40× objective, oil immersion. Bone marrow smear
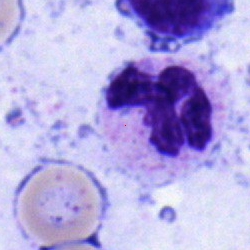Cell at the center identified as a polymorphonuclear neutrophil.